Bone marrow smear · May-Grünwald-Giemsa stain — 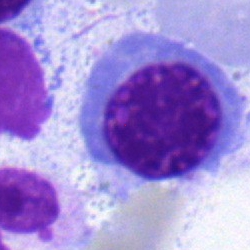 Specimen: bone marrow smear.
Classification: nucleated red cell.